Bone marrow aspirate smear. Cell of interest centered in the field: 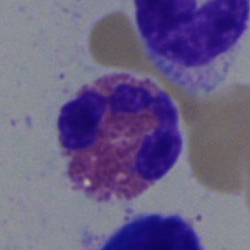
Specimen: bone marrow smear.
Cell type: eosinophilic granulocyte.
Lineage: myeloid.